Bone marrow aspirate smear · 250×250 · Pappenheim-stained.
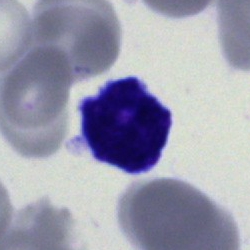
Impression → blast cell.